Image size 250×250; bone marrow aspirate smear: 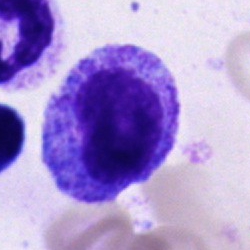The cell shown is a promyelocyte.